Cell of interest centered in the field. MGG-stained. Bone marrow aspirate smear:
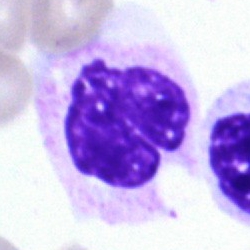 Showing a polymorphonuclear neutrophil.